Bone marrow smear: 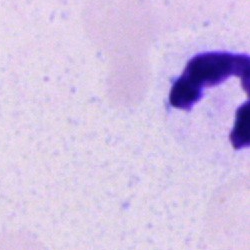 Morphological class: neutrophil (segmented).